Bone marrow smear:
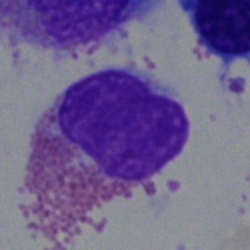
The classification is eosinophilic granulocyte.